Cropped around one cell · bone marrow smear:
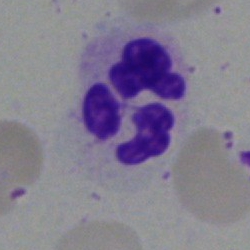 Cell = polymorphonuclear neutrophil.